Bone marrow aspirate smear.
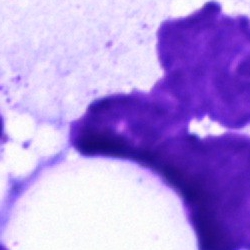

Q: What is shown here?
A: It is an artefact.